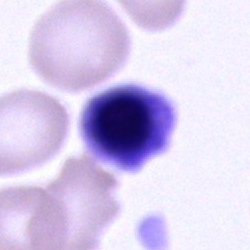
Specimen: bone marrow smear.
Cell: erythroblast.
Lineage: erythroid.